Bone marrow aspirate smear:
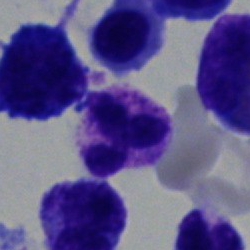 Q: What is the morphological classification of this cell?
A: It is a segmented neutrophil.